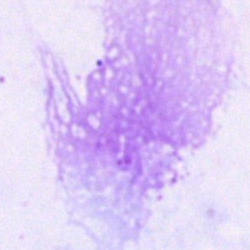 {"cell_type": "artefact"}